Bone marrow aspirate smear. Cropped around one cell. May-Grünwald-Giemsa/Pappenheim stain: 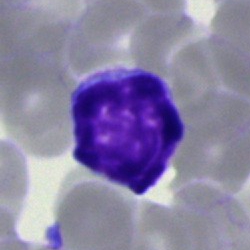Q: Which cell type is shown here?
A: Lymphocyte.